Cropped around one cell; bone marrow aspirate smear: 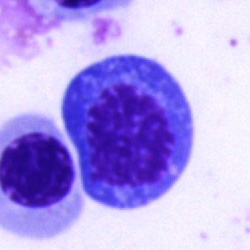

Specimen: bone marrow aspirate smear.
Cell: blast.